Brightfield microscopy, 40× oil immersion. Bone marrow smear.
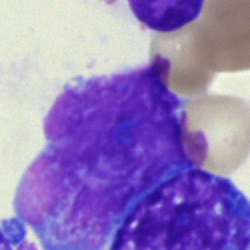Specimen: bone marrow aspirate smear.
Cell: artifact.